Bone marrow aspirate smear — 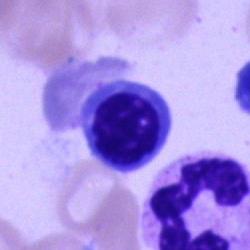
Morphological class — normoblast.